Peripheral blood film:
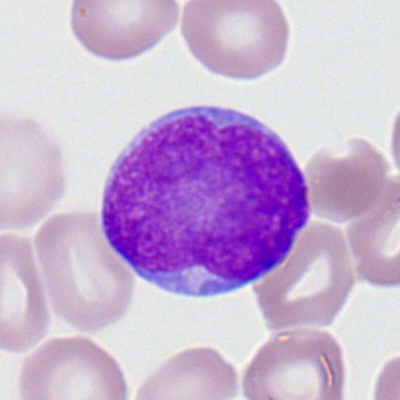 Cell — myeloid blast.